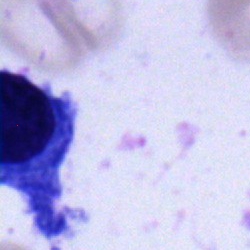 Bone marrow smear showing a plasmacyte.